Bone marrow aspirate smear: 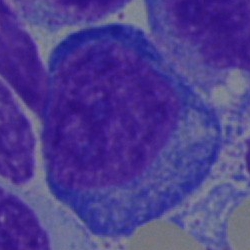
Q: Which cell type is shown here?
A: Proerythroblast.